Bone marrow aspirate smear; May-Grünwald-Giemsa stain:
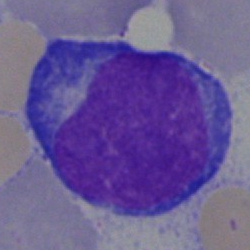 Q: What is shown here?
A: It is a progranulocyte.